Field centered on one cell · bone marrow aspirate smear · 40× oil immersion: 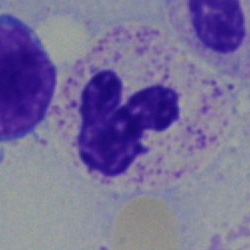

Cell at the center identified as a segmented neutrophil.